Pappenheim-stained; bone marrow aspirate smear.
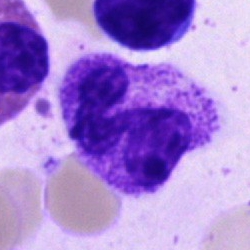

Classification — segmented neutrophil.